Bone marrow smear: 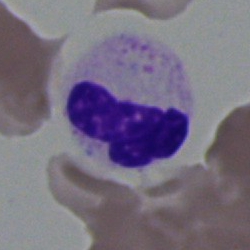 Specimen: bone marrow aspirate smear.
Cell: segmented neutrophil.